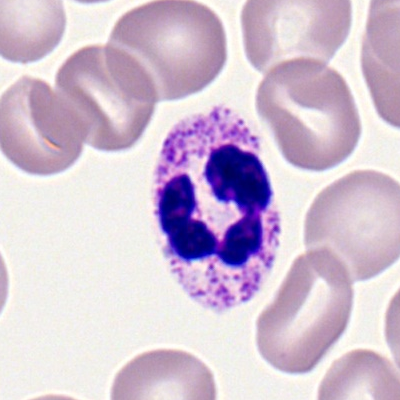
Segmented neutrophil.